Bone marrow aspirate smear · 40× objective, oil immersion: 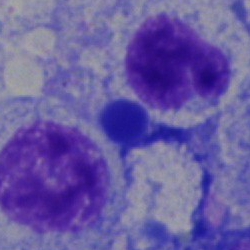

Specimen: bone marrow aspirate smear.
Cell type: artefact.